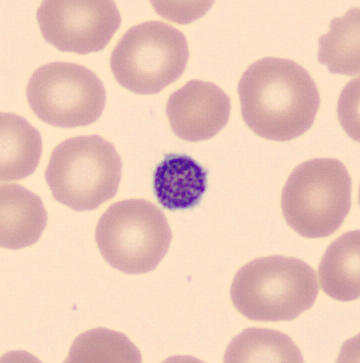 This is a platelet. Preparation: Peripheral blood film. Automated cell imaging (CellaVision DM96). 360×363.